Peripheral blood smear
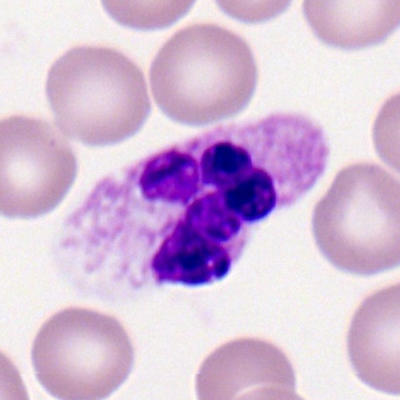

Cell = polymorphonuclear neutrophil.